40× oil immersion · bone marrow aspirate smear · MGG-stained.
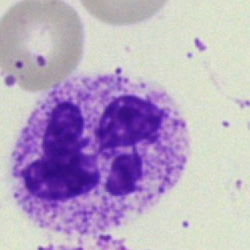
The cell type is neutrophil (segmented).